Bone marrow aspirate smear:
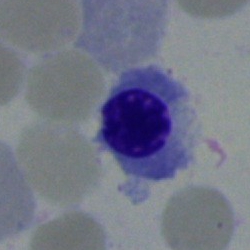

Impression → erythroblast.